Bone marrow smear — 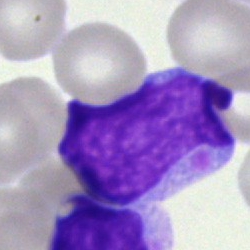

Specimen: bone marrow smear.
Cell type: blast.